Bone marrow aspirate smear:
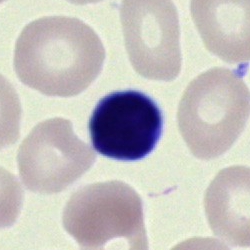
Impression → lymphocyte.